Pappenheim-stained · bone marrow aspirate smear:
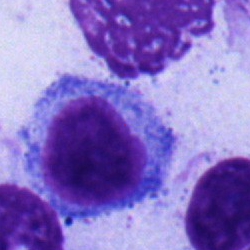The cell shown is a lymphocyte.